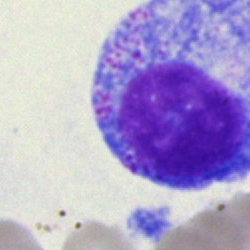 The cell is promyelocyte.